Peripheral blood smear: 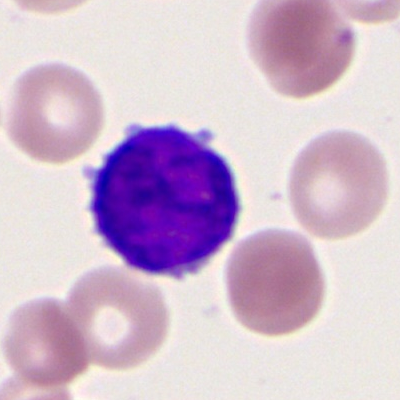
Cell = lymphocyte.